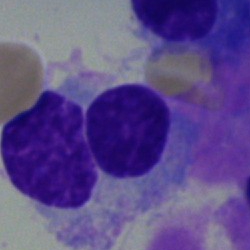A plasma cell on a bone marrow smear.